Bone marrow smear:
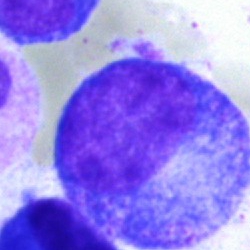
Impression → progranulocyte.